Bone marrow smear
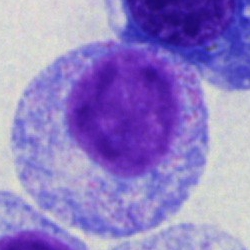
Cell — promyelocyte.